Field centered on one cell. Bone marrow aspirate smear:
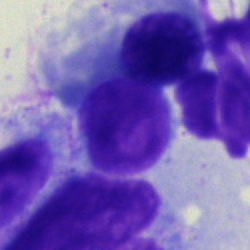Morphological class: lymphocyte.